Brightfield, 40× oil-immersion objective. Bone marrow aspirate smear.
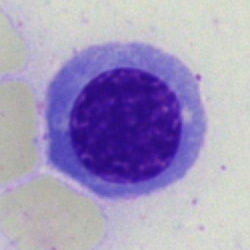 Showing a nucleated red cell.